Bone marrow aspirate smear:
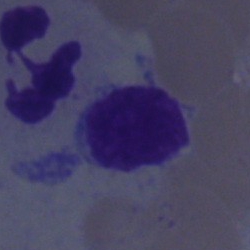
Morphological class: lymphocyte.